Bone marrow smear · cropped around one cell — 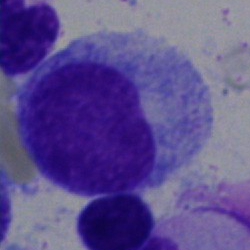

{"cell_type": "promyelocyte", "lineage": "myeloid"}